250×250 · bone marrow aspirate smear: 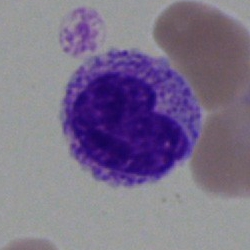

Morphological class: metamyelocyte.